Bone marrow aspirate smear:
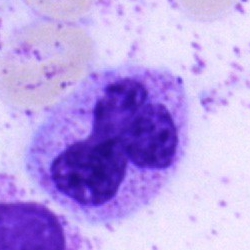 The morphological class is neutrophil (segmented).